Bone marrow aspirate smear · brightfield microscopy, 40× oil immersion: 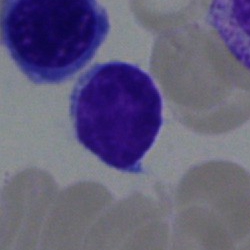Cell type — lymphocyte.